Bone marrow aspirate smear
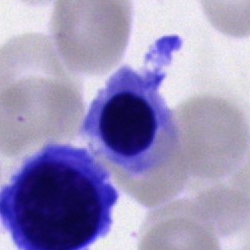

{"cell_type": "erythroblast", "lineage": "erythroid"}